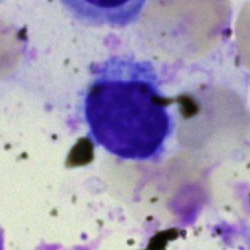Morphology — lymphocyte.